Bone marrow aspirate smear — 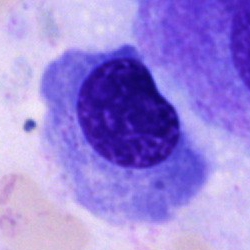
Showing a nucleated red cell.